May-Grünwald-Giemsa stain; bone marrow smear — 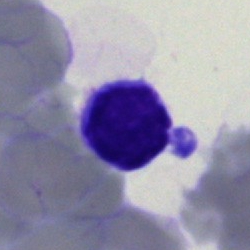Cell at the center identified as a lymphocyte.